Field centered on one cell. Bone marrow smear
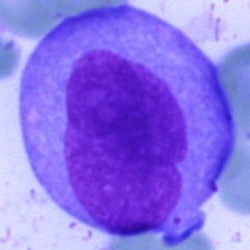 Showing a blast cell.